Bone marrow smear — 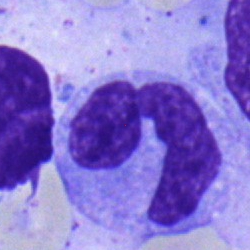
{"cell_type": "monocyte", "lineage": "myeloid"}